Bone marrow aspirate smear · 40× objective, oil immersion · MGG-stained
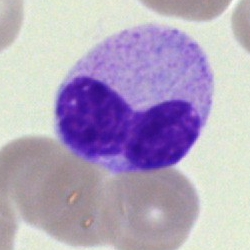
Impression → band neutrophil.